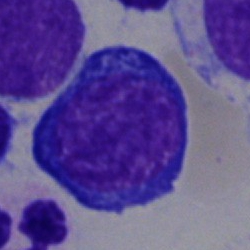

Single-cell crop from a bone marrow smear: nucleated red blood cell.